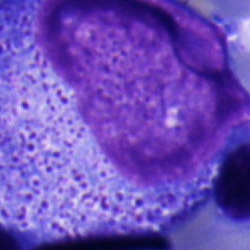
Cell = progranulocyte.